Bone marrow smear: 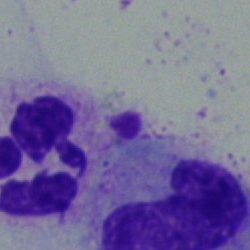
Classification: neutrophil (segmented).